Cropped around one cell. 250×250. Bone marrow smear: 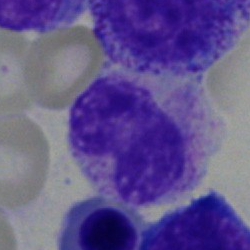 A stab cell.